Peripheral blood film. Cell of interest centered in the field — 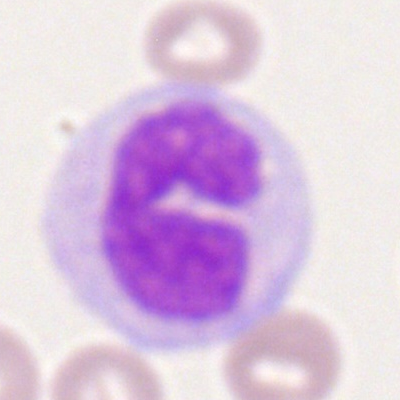
This is a monocyte.